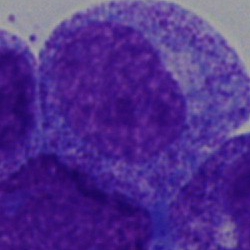Impression — promyelocyte.